Bone marrow smear
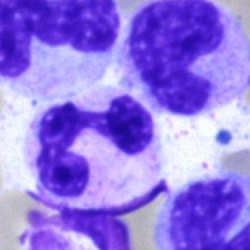
Classification = neutrophil (segmented).